Brightfield, 40× oil-immersion objective · bone marrow smear — 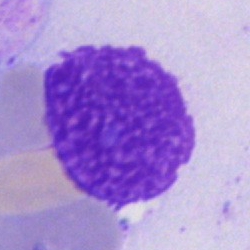 The classification is artifact.